Bone marrow smear
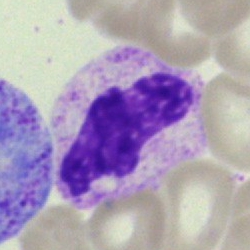

Q: What cell is this?
A: A segmented neutrophil.